Bone marrow aspirate smear. 40× oil immersion. 250×250 px — 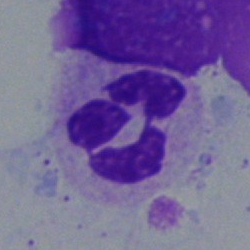 Cell at the center identified as a neutrophil (segmented).